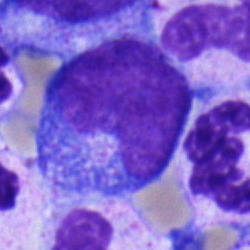

{"cell_type": "progranulocyte", "lineage": "myeloid"}